Bone marrow aspirate smear.
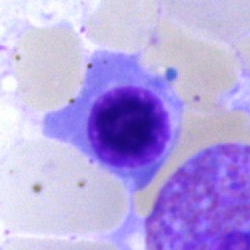
Q: What cell is this?
A: This is a normoblast.